Bone marrow aspirate smear · field centered on one cell — 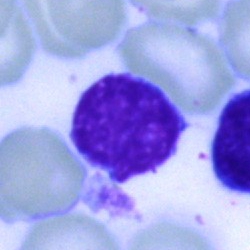
Cell — lymphocyte.